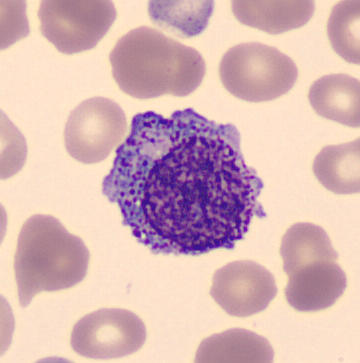Morphology — promyelocyte. Image: Peripheral blood film. 360 by 363 pixels. May-Grünwald-Giemsa-stained.